Single-cell crop · MGG-stained · bone marrow aspirate smear.
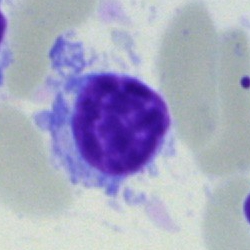
Showing a lymphocyte.